Bone marrow smear · 250 by 250 pixels — 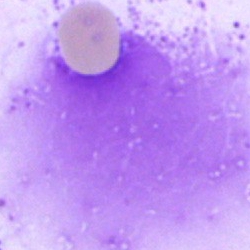

Morphology consistent with an artefact.